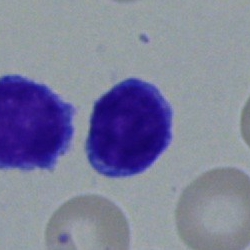 Classification = lymphocyte.